Bone marrow aspirate smear · brightfield microscopy, 40× oil immersion: 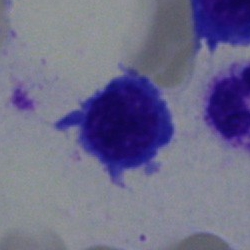Classification = erythroblast.